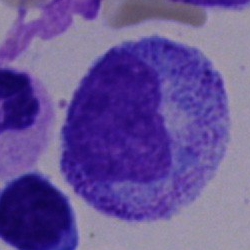

Cell = promyelocyte.